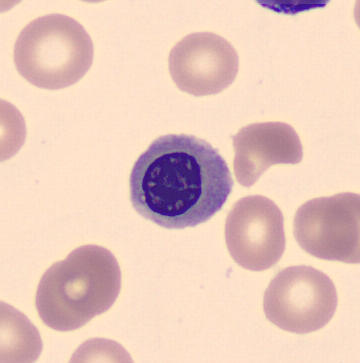 The cell type is erythroblast. Image: Peripheral blood smear · May-Grünwald-Giemsa-stained · cell of interest centered in the field.